Cropped around one cell. Bone marrow aspirate smear. 250 by 250 pixels.
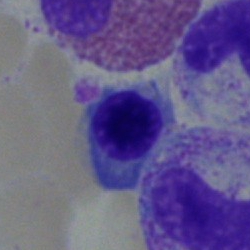A nucleated red blood cell.